Bone marrow smear · 250×250: 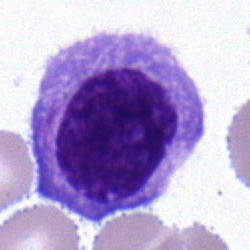

Cell type: lymphocyte.